Brightfield, 40× oil-immersion objective; 250×250 px; bone marrow aspirate smear: 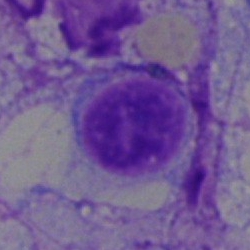
{"cell_type": "lymphocyte"}